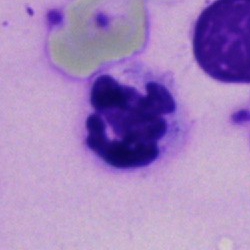 Specimen: bone marrow smear.
Classification: neutrophil (segmented).